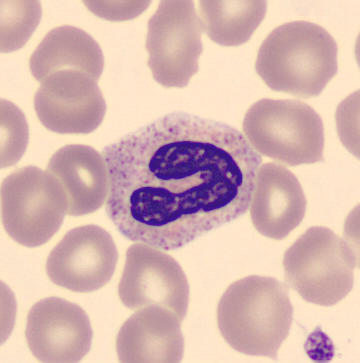 Cell: band neutrophil. Preparation: Peripheral blood film; CellaVision DM96.